Bone marrow aspirate smear.
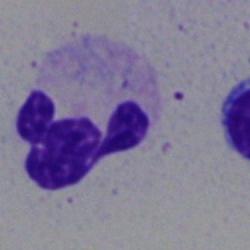The cell shown is a polymorphonuclear neutrophil.